Brightfield microscopy, 40× oil immersion; bone marrow aspirate smear; cropped around one cell — 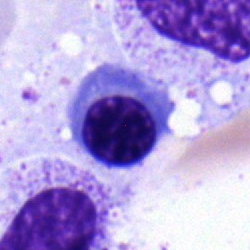 A normoblast.